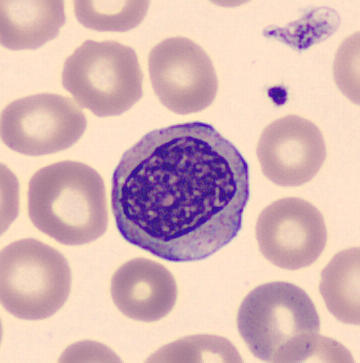 Preparation: Peripheral blood smear.

Myelocyte.